40× objective, oil immersion · bone marrow aspirate smear: 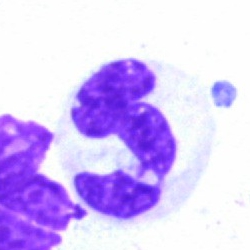 Specimen: bone marrow aspirate smear.
Cell: segmented neutrophil.
Lineage: myeloid.